Bone marrow smear · image size 250×250: 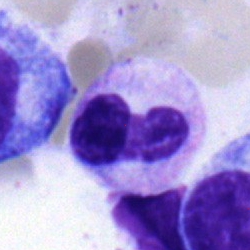Q: What type of cell is this?
A: Stab cell.